Bone marrow smear. May-Grünwald-Giemsa stain
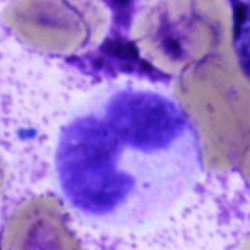Morphology — polymorphonuclear neutrophil.